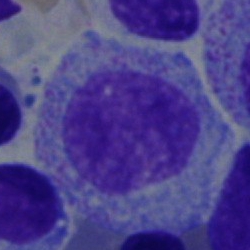Specimen: bone marrow aspirate smear.
Cell: myelocyte.
Lineage: myeloid.